Cropped around one cell · peripheral blood smear — 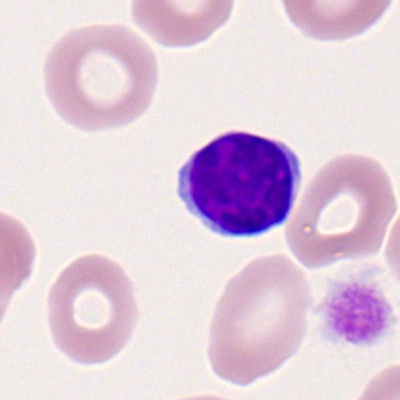 Q: Identify the cell.
A: This is a typical lymphocyte.